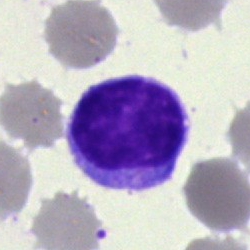Q: What is shown here?
A: A lymphocyte.